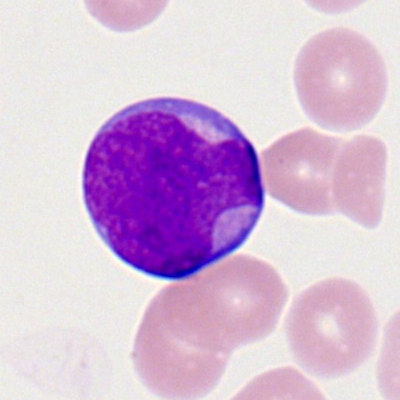 Q: What is the morphological classification of this cell?
A: A myeloid blast.